Bone marrow aspirate smear. 250×250.
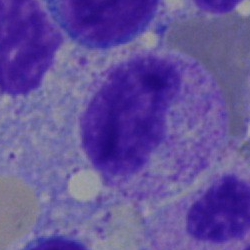 Specimen: bone marrow smear.
Classification: neutrophil (band).